Peripheral blood film.
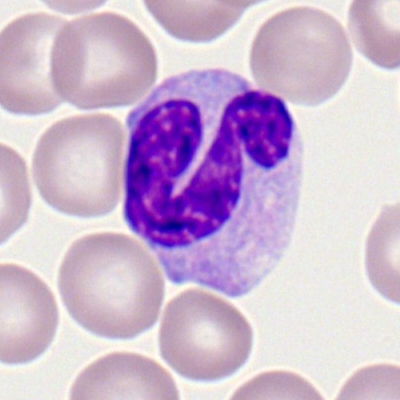Specimen: peripheral blood smear.
Cell: monocyte.
Lineage: myeloid.